Peripheral blood smear.
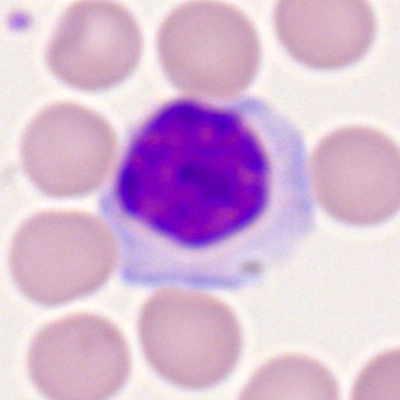
Typical lymphocyte.